Bone marrow aspirate smear; image size 250×250: 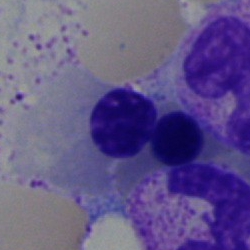Impression → normoblast.